Bone marrow smear:
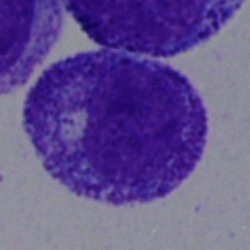Classification — progranulocyte.